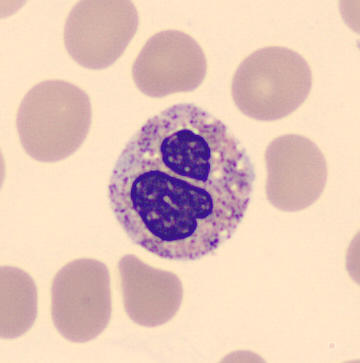A neutrophil (segmented). Acquisition: Peripheral blood film.